Bone marrow aspirate smear · MGG-stained: 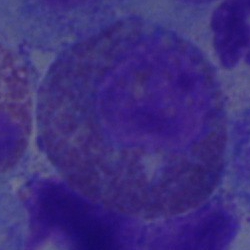An eosinophil.